Bone marrow aspirate smear — 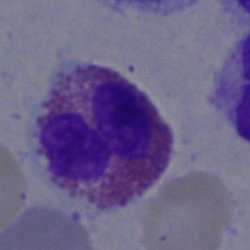
Morphological class = eosinophil.